Pappenheim-stained · bone marrow aspirate smear · 250 by 250 pixels:
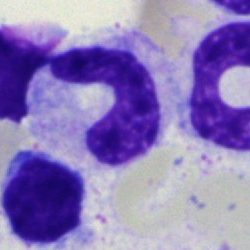 The classification is band neutrophil.